Bone marrow smear. 250×250. May-Grünwald-Giemsa/Pappenheim stain.
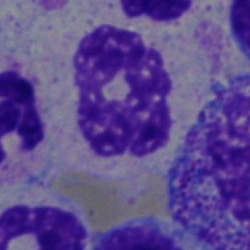 Cell at the center identified as a band neutrophil.